Peripheral blood smear. Romanowsky-stained
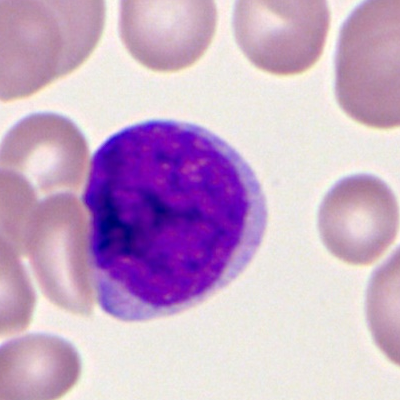Cell at the center identified as a myeloblast.